Bone marrow smear: 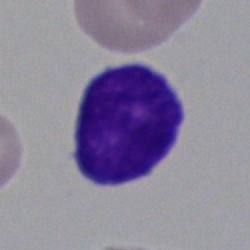Morphology consistent with a blast.